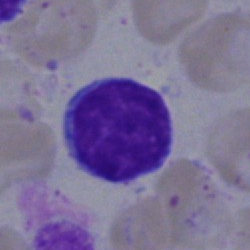Showing a lymphocyte.